Bone marrow aspirate smear.
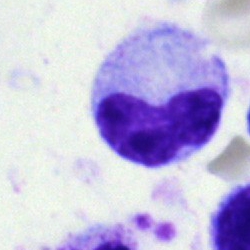 Morphology consistent with a neutrophil (band).